Image size 250×250. 40× objective, oil immersion. Bone marrow aspirate smear
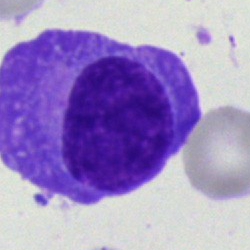 Showing a plasma cell.